Bone marrow aspirate smear; May-Grünwald-Giemsa stain; 250 by 250 pixels — 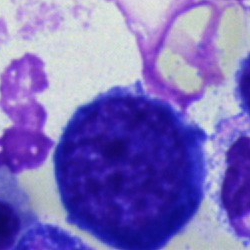

A nucleated red cell.